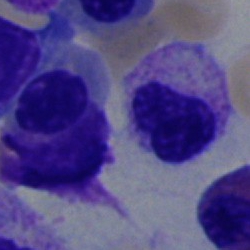
Specimen: bone marrow aspirate smear.
Cell: metamyelocyte.
Lineage: myeloid.